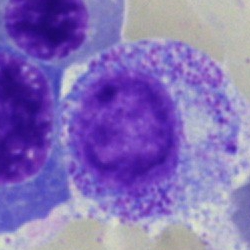
Impression — myelocyte.